Bone marrow smear: 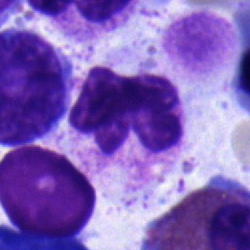 Morphological class: segmented neutrophil.